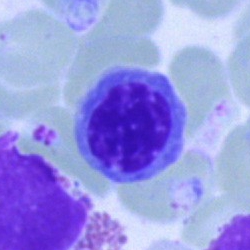 Q: Which cell type is shown here?
A: Erythroblast.